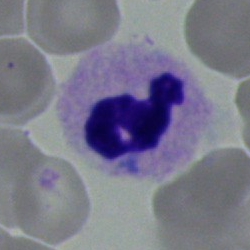Cell at the center identified as a neutrophil (segmented).